Bone marrow smear; cell of interest centered in the field: 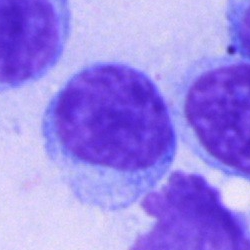 Cell type — lymphocyte.